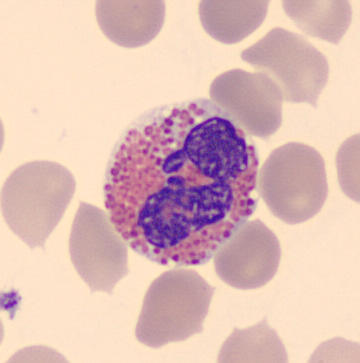Peripheral blood smear. CellaVision DM96 digital cell image. Single-cell crop.
Cell: eosinophil.